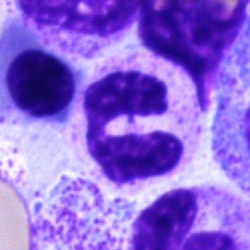 Cell = segmented neutrophil.